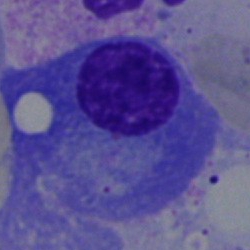

Q: What cell is this?
A: This is a plasma cell.